Bone marrow aspirate smear · cell of interest centered in the field · 40× oil immersion — 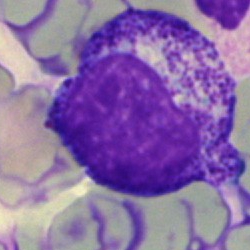 Specimen: bone marrow smear.
Classification: promyelocyte.